Bone marrow smear — 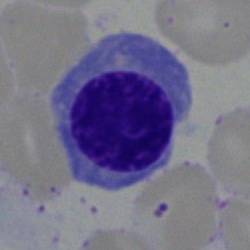 Classification: nucleated red blood cell.